Brightfield microscopy, 40× oil immersion; bone marrow aspirate smear:
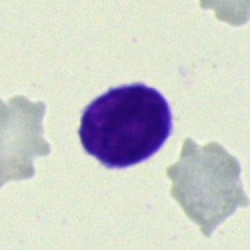

Specimen: bone marrow aspirate smear.
Classification: lymphocyte.